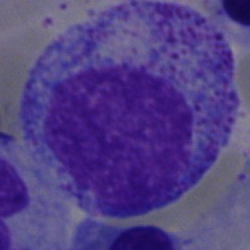

Classification = progranulocyte.